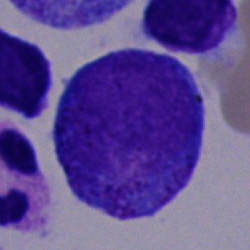
Cell type: promyelocyte.